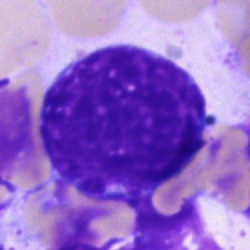 Classification — unidentifiable cell.